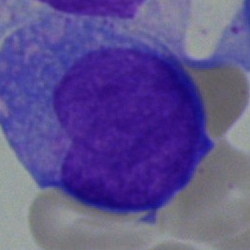
Bone marrow aspirate smear, cell at the center — monocyte.